Brightfield, 100× oil-immersion objective; peripheral blood film — 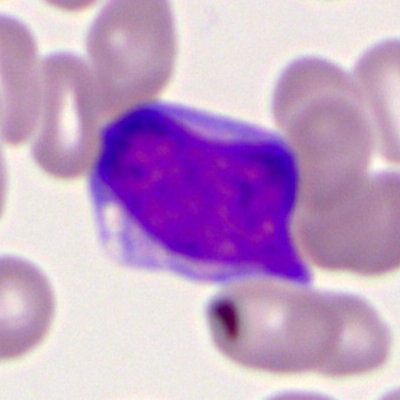
The cell is myeloblast.